Bone marrow smear. Cropped around one cell
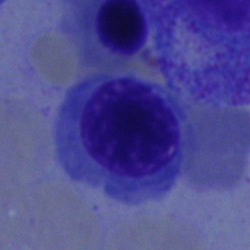

This is a nucleated red cell.